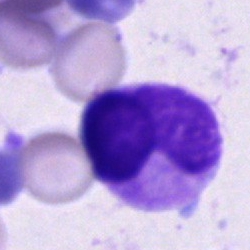
Cell type = unidentifiable cell.